Bone marrow aspirate smear — 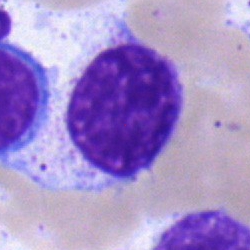 {"cell_type": "myelocyte"}